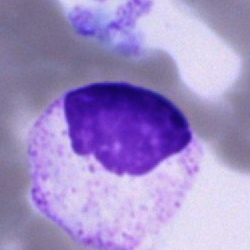

Cell type: unidentifiable cell.